Bone marrow smear:
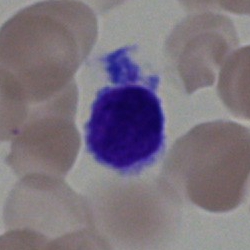This is a hairy cell.